Cell of interest centered in the field; 250×250; bone marrow aspirate smear: 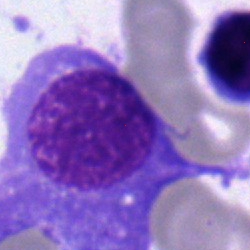 Specimen: bone marrow smear.
Cell type: plasmacyte.